Bone marrow smear
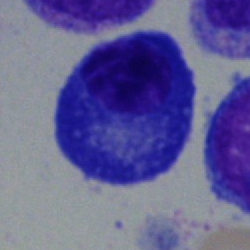{"cell_type": "plasmacyte", "lineage": "lymphoid"}